Bone marrow aspirate smear.
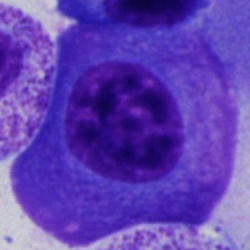Classification: plasmacyte.